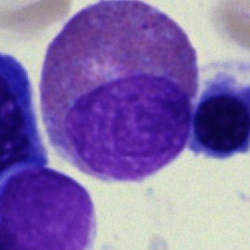 This is an eosinophil.